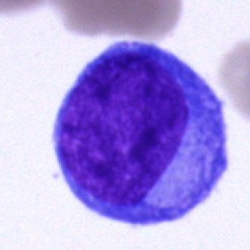 This is a blast.